Image size 250×250. Bone marrow aspirate smear: 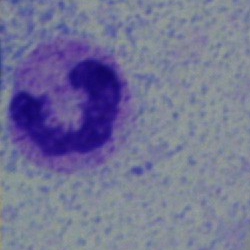{"cell_type": "polymorphonuclear neutrophil"}